Bone marrow aspirate smear; May-Grünwald-Giemsa stain — 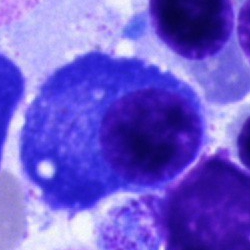 This is a plasma cell.